Bone marrow smear.
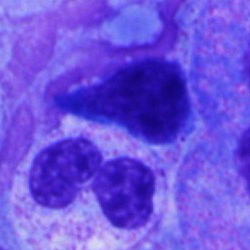 Morphology consistent with a segmented neutrophil.